Bone marrow aspirate smear — 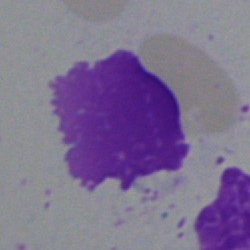 This is an artifact.